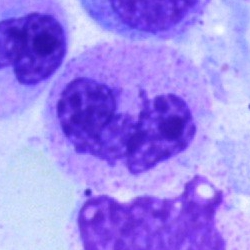
Morphological class = neutrophil (segmented).